Image size 250×250. Bone marrow smear
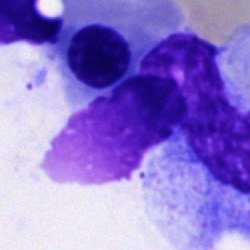Morphology → artefact.